Bone marrow smear.
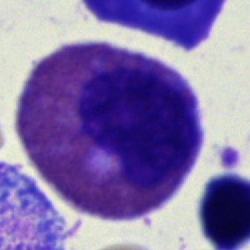 Cell at the center identified as an eosinophilic granulocyte.